100× oil immersion, 14.14 px/µm. Peripheral blood smear. 400 by 400 pixels: 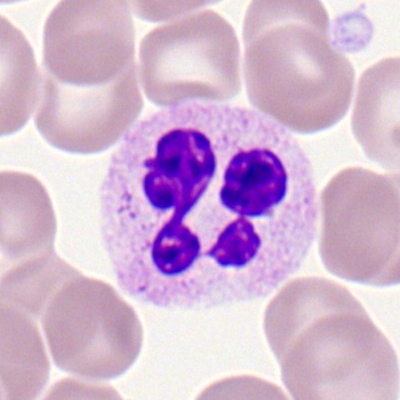The cell shown is a neutrophil (segmented).